Bone marrow aspirate smear — 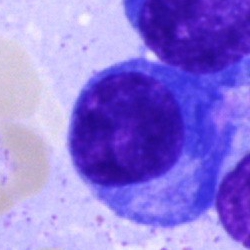{"cell_type": "plasmacyte", "lineage": "lymphoid"}